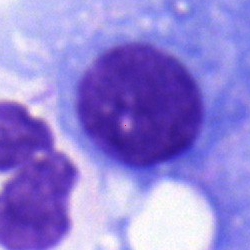
Showing a plasma cell.